Bone marrow aspirate smear.
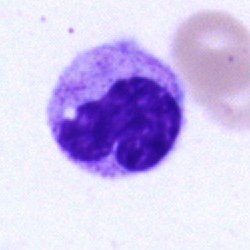 The cell type is neutrophil (segmented).